Brightfield, 40× oil-immersion objective; Pappenheim-stained; bone marrow smear.
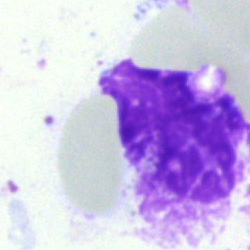
Specimen: bone marrow aspirate smear.
Classification: artifact.